Bone marrow smear.
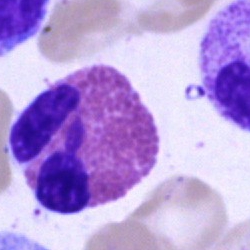Classification: eosinophilic granulocyte.